Bone marrow aspirate smear:
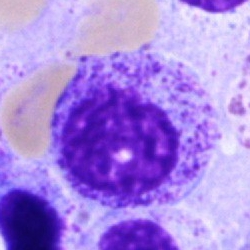A myelocyte.